Bone marrow smear:
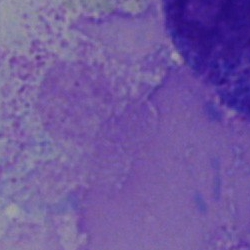 The cell is artifact.